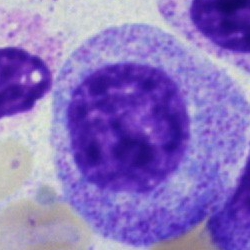Morphological class = promyelocyte.